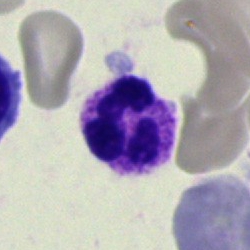

Cell at the center identified as a neutrophil (segmented).